Bone marrow aspirate smear.
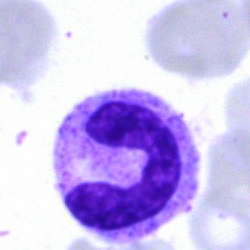
Morphology → neutrophil (segmented).